Image size 250×250. Bone marrow aspirate smear:
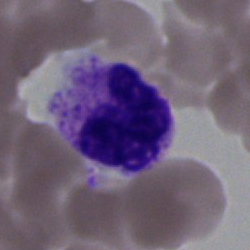
Specimen: bone marrow smear.
Morphological class: polymorphonuclear neutrophil.
Lineage: myeloid.